Cropped around one cell; bone marrow aspirate smear; 40× objective, oil immersion:
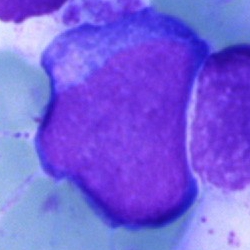
Showing a blast cell.